Bone marrow aspirate smear — 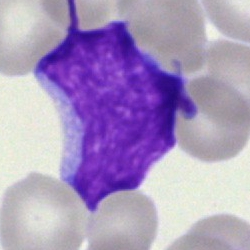The cell shown is a blast.